Bone marrow smear. Single-cell crop. May-Grünwald-Giemsa stain.
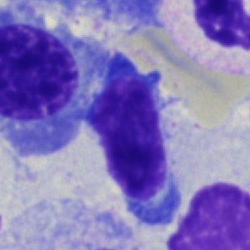
Morphological class: lymphocyte.